Peripheral blood film — 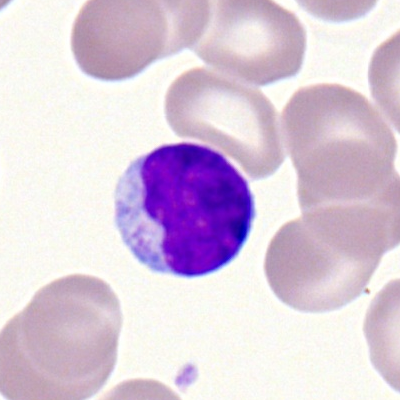

Morphological class — lymphocyte.